Bone marrow aspirate smear — 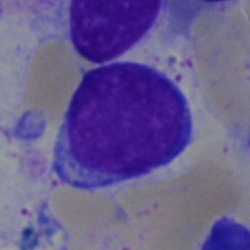A lymphocyte.